Peripheral blood film · 100× objective, oil immersion.
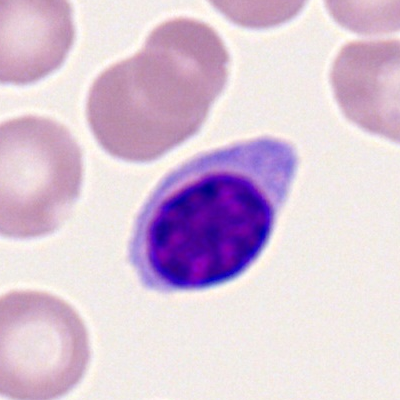 Morphology → lymphocyte.